Bone marrow smear.
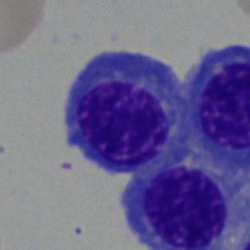

A normoblast.